Bone marrow smear: 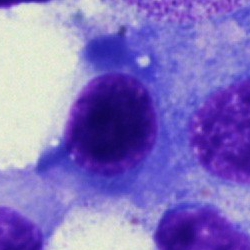
Morphological class — nucleated red cell.